Bone marrow smear.
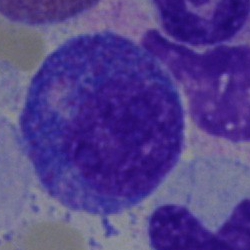Showing a progranulocyte.